Bone marrow smear:
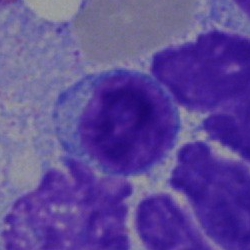The cell is lymphocyte.